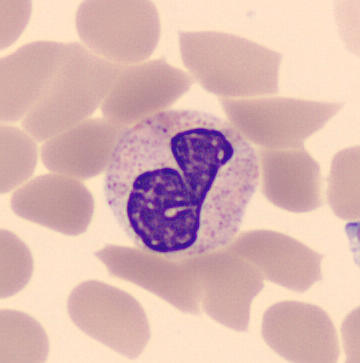 Preparation: Peripheral blood smear · cropped around one cell · automated cell imaging (CellaVision DM96). Cell type: neutrophil (segmented).